Bone marrow aspirate smear — 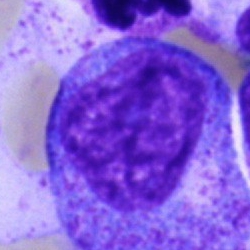A promyelocyte.